Cropped around one cell. Bone marrow smear. Image size 250×250.
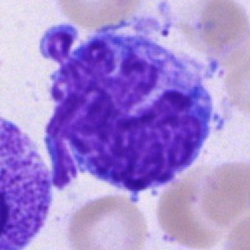
Morphological class: monocyte.